Bone marrow aspirate smear. Field centered on one cell: 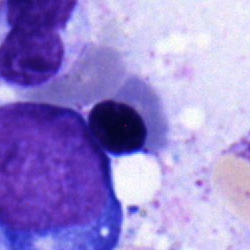

Nucleated red blood cell.